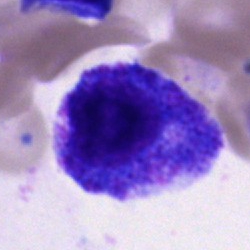

{"cell_type": "progranulocyte"}